Bone marrow aspirate smear — 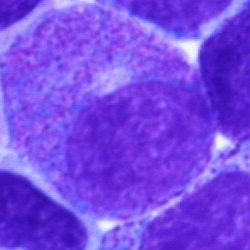The cell shown is a myelocyte.